May-Grünwald-Giemsa/Pappenheim stain; image size 250×250; bone marrow smear: 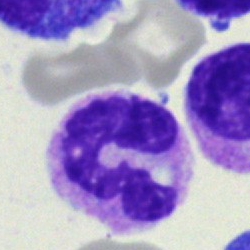
Cell: band neutrophil.